Field centered on one cell; bone marrow aspirate smear — 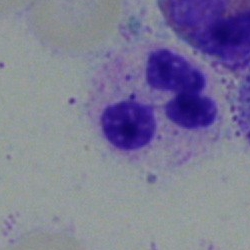
Q: What is the morphological classification of this cell?
A: It is a neutrophil (segmented).